Bone marrow smear:
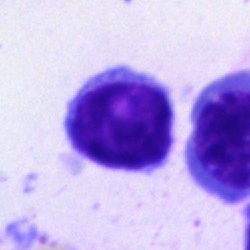 Morphological class = lymphocyte.